Bone marrow smear; MGG-stained; 250×250 px:
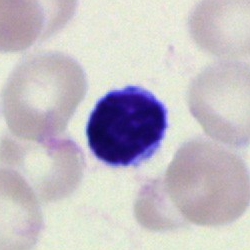

Q: What cell is this?
A: Lymphocyte.